Bone marrow aspirate smear; 250×250 px; single-cell crop.
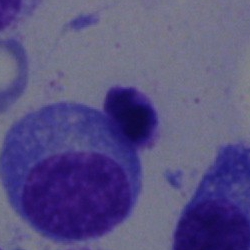 This is a plasmacyte.